Bone marrow smear.
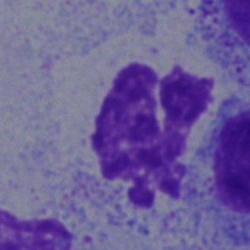This is an artefact.